Bone marrow aspirate smear — 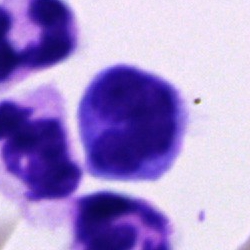The morphological class is monocyte.